Bone marrow aspirate smear · brightfield, 40× oil-immersion objective: 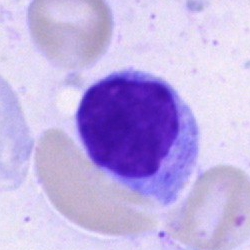This is a lymphocyte.